360×363. Peripheral blood smear. Cropped around one cell: 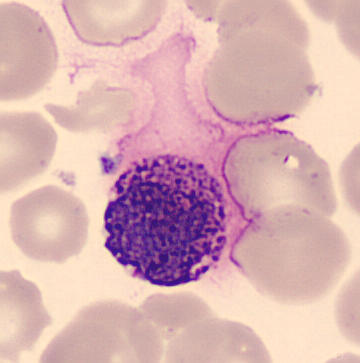{"cell_type": "basophilic granulocyte"}